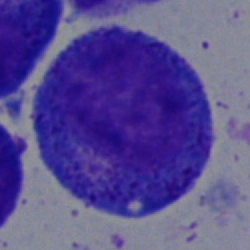
{"cell_type": "promyelocyte", "lineage": "myeloid"}